Bone marrow smear: 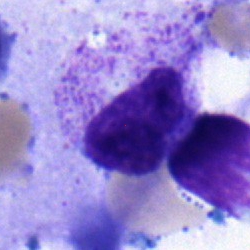Cell type: myelocyte.